250×250; 40× objective, oil immersion; bone marrow aspirate smear — 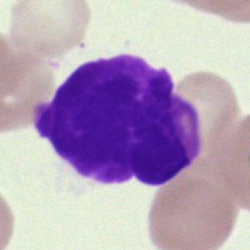Morphology consistent with an artefact.